Bone marrow aspirate smear:
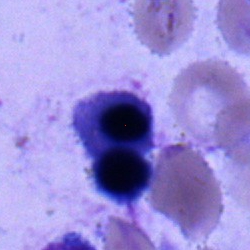

Morphological class — nucleated red blood cell.